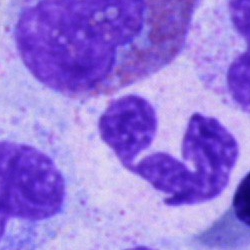

Impression → polymorphonuclear neutrophil.